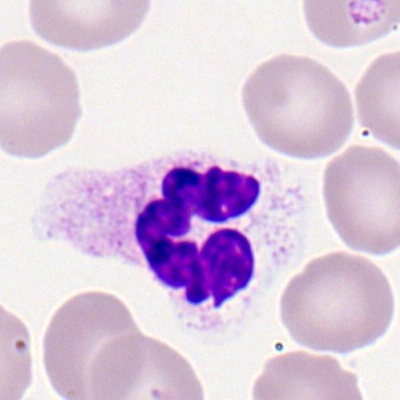

Specimen: peripheral blood film.
Cell type: neutrophil (segmented).
Lineage: myeloid.